Bone marrow smear · May-Grünwald-Giemsa/Pappenheim stain
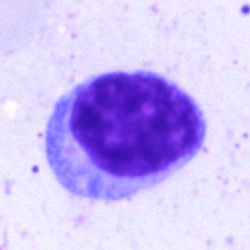The cell type is lymphocyte.